Bone marrow smear
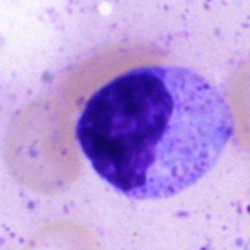 Q: What cell is this?
A: A myelocyte.